Peripheral blood smear: 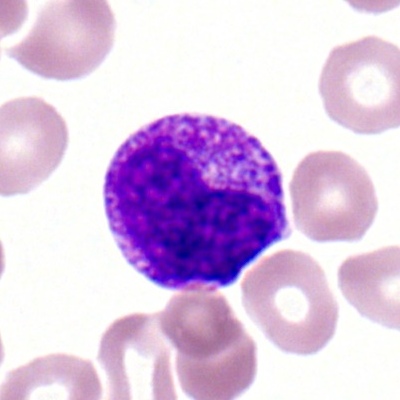

Cell type: segmented neutrophil.